May-Grünwald-Giemsa stain; bone marrow smear
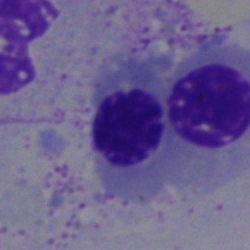
Morphological class: nucleated red blood cell.